Bone marrow aspirate smear. Single-cell crop. May-Grünwald-Giemsa stain.
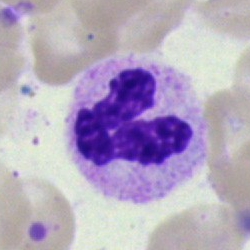 Impression → segmented neutrophil.